Bone marrow smear — 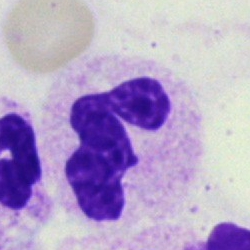Morphology consistent with a polymorphonuclear neutrophil.